Bone marrow aspirate smear: 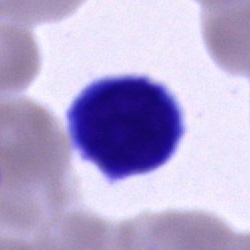
A lymphocyte.